Image size 250×250 · bone marrow aspirate smear: 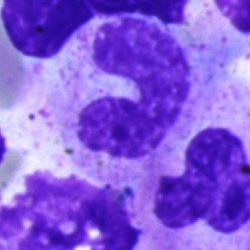{"cell_type": "band neutrophil", "lineage": "myeloid"}